Bone marrow smear · cropped around one cell
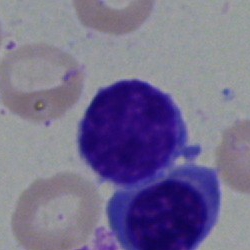 {"cell_type": "lymphocyte"}